40× oil immersion. Bone marrow aspirate smear:
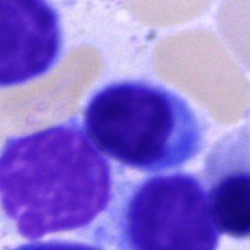The cell shown is a lymphocyte.